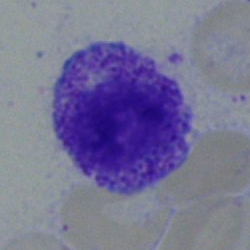
Q: Which cell type is shown here?
A: A myelocyte.